100× oil immersion; peripheral blood film; Romanowsky stain: 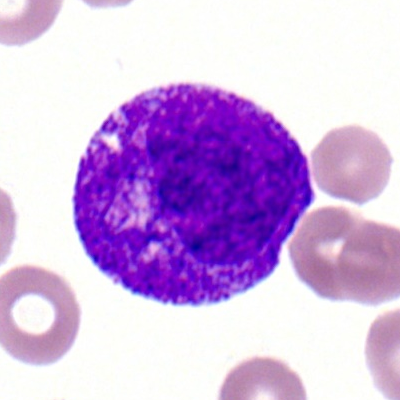
Q: What is shown here?
A: A promyelocyte.